Bone marrow smear; 250×250 px; brightfield microscopy, 40× oil immersion.
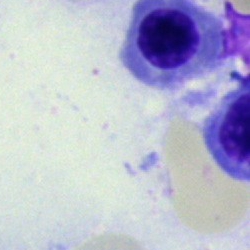
Impression — nucleated red blood cell.